Bone marrow smear:
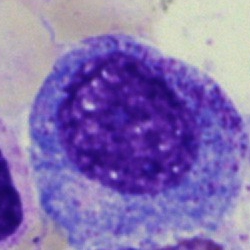 Cell: promyelocyte.